Bone marrow aspirate smear · Pappenheim-stained:
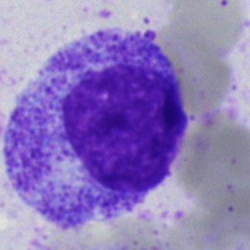Cell = myelocyte.